Bone marrow aspirate smear: 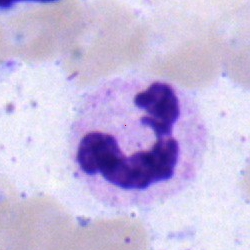Q: Identify the cell.
A: This is a neutrophil (segmented).